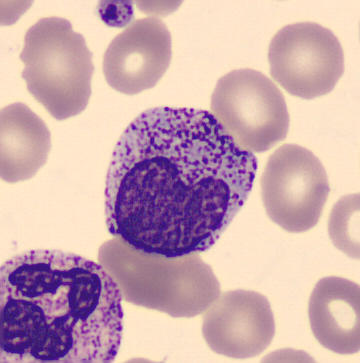 The cell shown is a metamyelocyte.